Bone marrow aspirate smear — 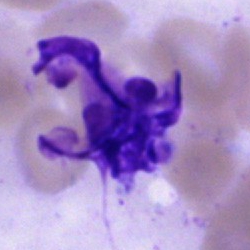Morphological class = artifact.